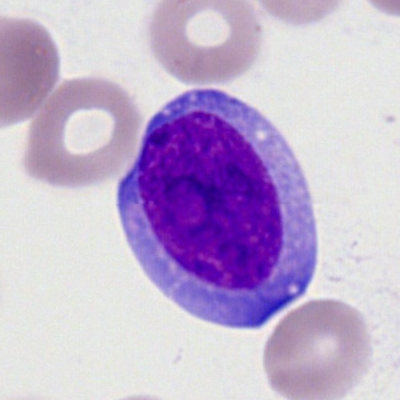
Myeloid blast.